40× oil immersion; bone marrow aspirate smear — 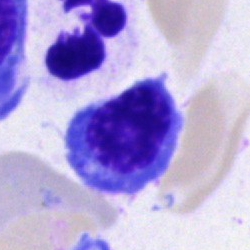 The cell type is nucleated red cell.